Bone marrow aspirate smear: 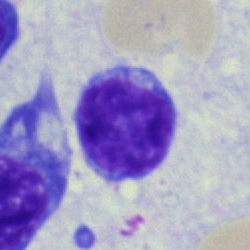 Morphological class = lymphocyte.